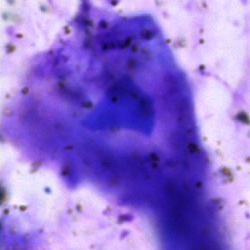 Impression → artefact.